Bone marrow smear. Brightfield microscopy, 40× oil immersion — 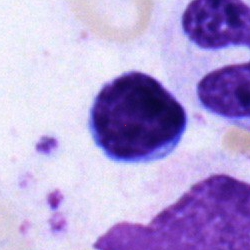

Cell at the center identified as a lymphocyte.